100× oil immersion, 14.14 px/µm. Peripheral blood smear
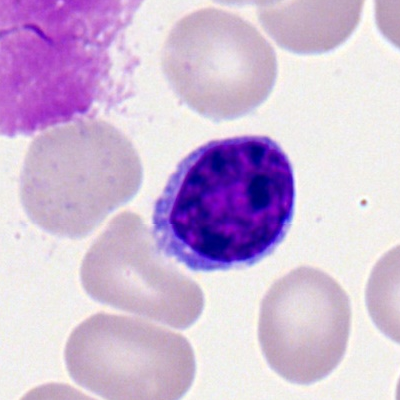Q: What is the morphological classification of this cell?
A: A lymphocyte.